Bone marrow smear
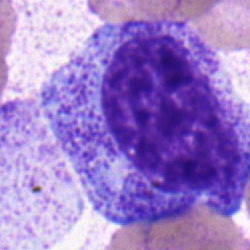 Q: Which cell type is shown here?
A: It is a promyelocyte.